Bone marrow aspirate smear — 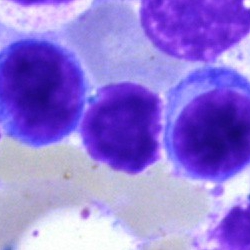 This is a lymphocyte.